Peripheral blood film
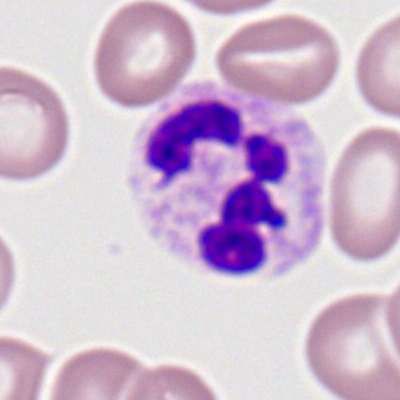

Q: What type of cell is this?
A: A neutrophil (segmented).